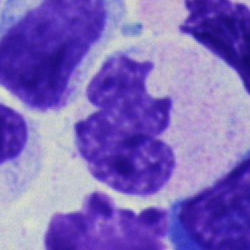
Specimen: bone marrow smear.
Cell: neutrophil (segmented).